May-Grünwald-Giemsa/Pappenheim stain; bone marrow smear.
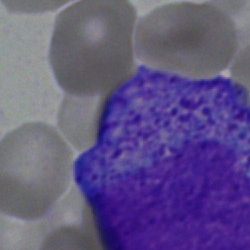
{"cell_type": "progranulocyte"}